Bone marrow smear. Field centered on one cell. Brightfield, 40× oil-immersion objective — 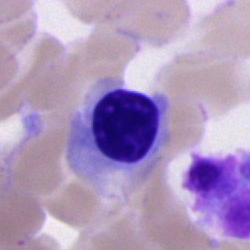 Erythroblast.